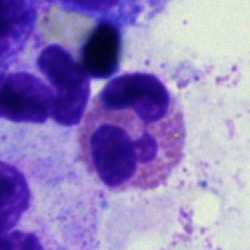Specimen: bone marrow aspirate smear.
Classification: eosinophil.